Bone marrow aspirate smear — 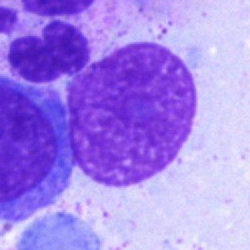
Showing an artefact.